Single-cell crop · bone marrow smear · image size 250×250.
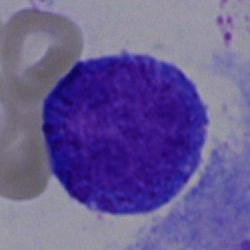Cell type: blast.